Bone marrow aspirate smear — 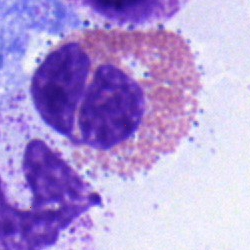 Morphology consistent with an eosinophilic granulocyte.